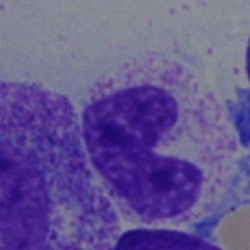Bone marrow smear showing a stab cell.